Bone marrow aspirate smear. May-Grünwald-Giemsa stain:
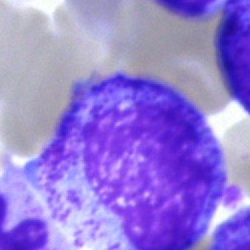 The morphological class is myelocyte.